40× oil immersion · bone marrow aspirate smear · 250 by 250 pixels.
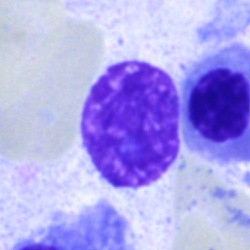Morphology consistent with an artifact.